Bone marrow smear: 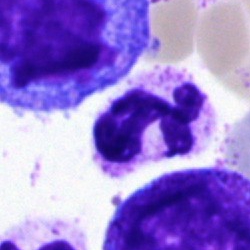 Impression → neutrophil (segmented).